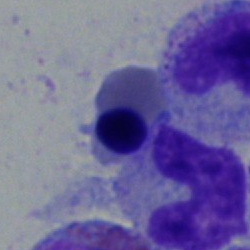
Specimen: bone marrow aspirate smear.
Morphological class: nucleated red cell.